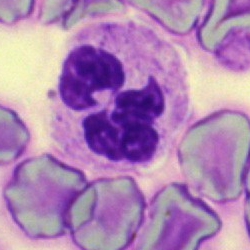Specimen: bone marrow smear.
Morphological class: neutrophil (segmented).